40× oil immersion · bone marrow aspirate smear:
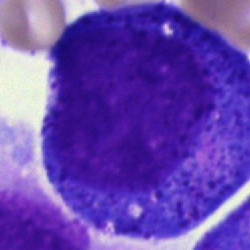

Cell at the center identified as a promyelocyte.